Bone marrow aspirate smear
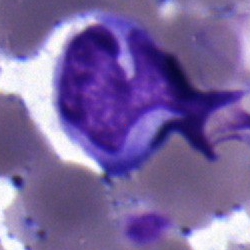A monocyte.